Bone marrow smear — 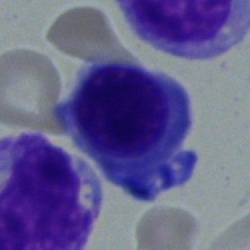Impression → normoblast.